Bone marrow smear; 250×250: 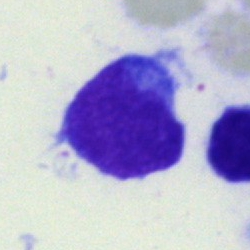Classification: blast cell.